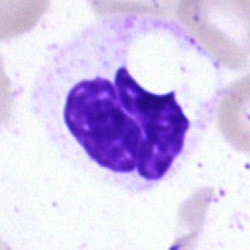The cell is artefact.